Bone marrow aspirate smear: 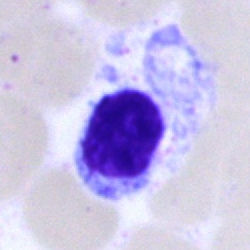Morphology consistent with a lymphocyte.